Bone marrow aspirate smear.
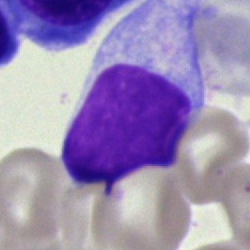

Q: Identify the cell.
A: Lymphocyte.